Bone marrow aspirate smear
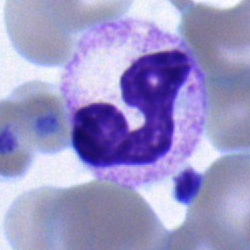
Morphology consistent with a neutrophil (band).